Bone marrow smear · brightfield microscopy, 40× oil immersion:
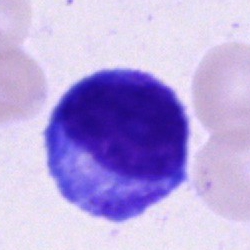 Classification: unidentifiable cell.